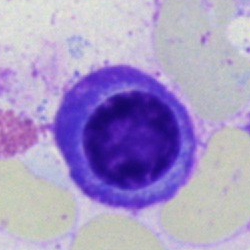Classification — plasmacyte.